Bone marrow smear · MGG-stained · cropped around one cell — 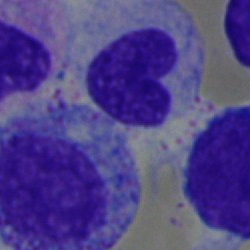

Morphology → myelocyte.